Cropped around one cell · bone marrow aspirate smear.
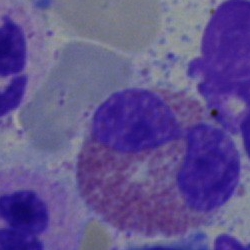
Cell type — eosinophil.